Bone marrow aspirate smear: 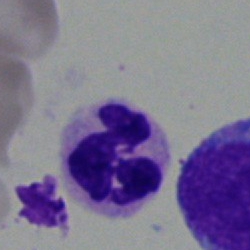
The cell type is polymorphonuclear neutrophil.